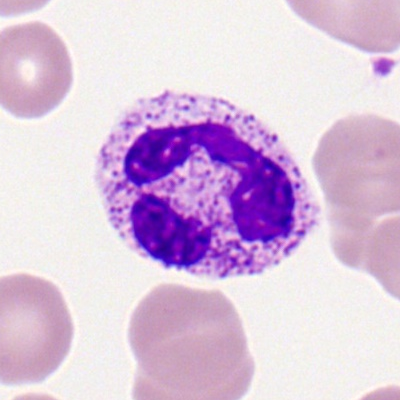
Q: What is shown here?
A: Polymorphonuclear neutrophil.